Bone marrow smear:
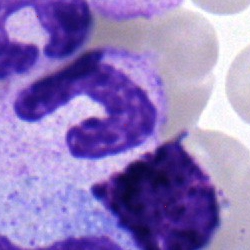

Cell at the center identified as a band-form neutrophil.